Bone marrow aspirate smear — 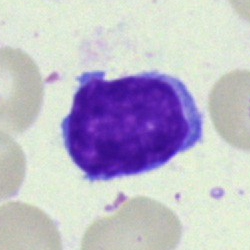Q: What type of cell is this?
A: A lymphocyte.